Brightfield, 40× oil-immersion objective · cropped around one cell · bone marrow smear.
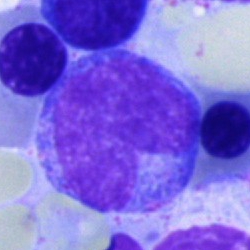
Specimen: bone marrow aspirate smear.
Classification: monocyte.